Bone marrow aspirate smear — 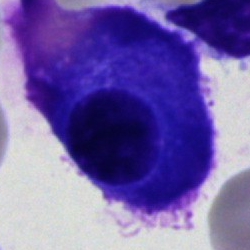
Morphology consistent with a plasma cell.